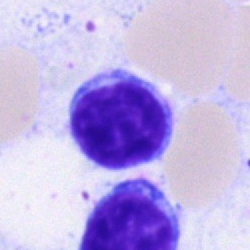
Cell type = lymphocyte.